Bone marrow aspirate smear; 40× objective, oil immersion:
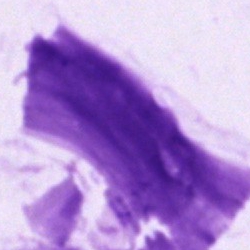

Specimen: bone marrow aspirate smear.
Morphological class: artifact.